Bone marrow smear. Brightfield, 40× oil-immersion objective — 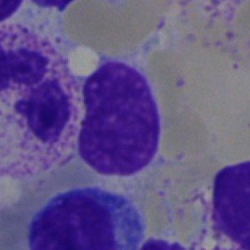

Specimen: bone marrow smear.
Cell: artifact.